Bone marrow aspirate smear; field centered on one cell.
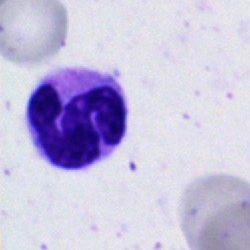
Specimen: bone marrow smear.
Cell: segmented neutrophil.
Lineage: myeloid.